40× objective, oil immersion. Bone marrow aspirate smear:
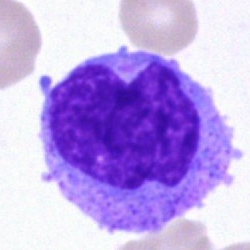
This is a monocyte.